Bone marrow aspirate smear
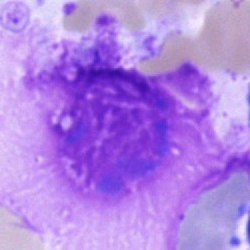
Q: What is shown here?
A: This is an artefact.